Bone marrow smear — 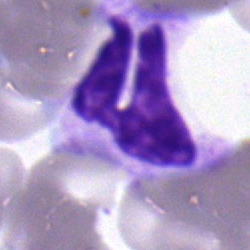 Morphology consistent with a neutrophil (segmented).